Bone marrow aspirate smear — 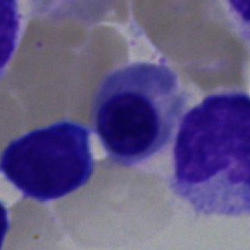Erythroblast.